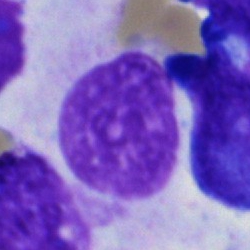
Cell type = artefact.